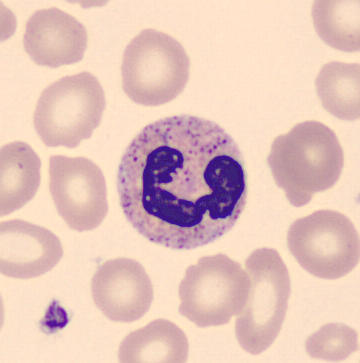
Morphology consistent with a polymorphonuclear neutrophil.

Peripheral blood smear.